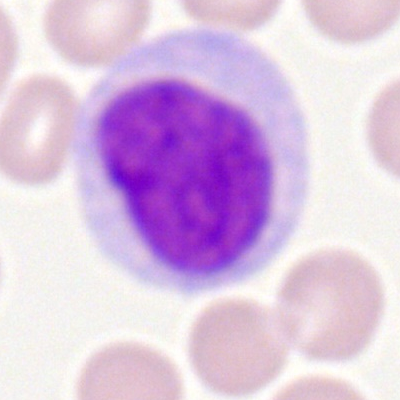

Morphology — myeloid blast.